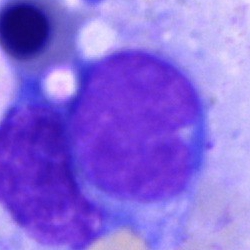A blast on a bone marrow smear.